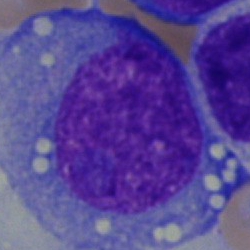
A blast.